Bone marrow aspirate smear.
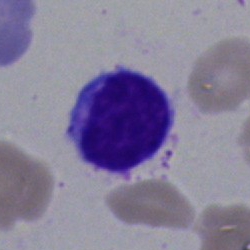
The morphological class is lymphocyte.